Peripheral blood smear: 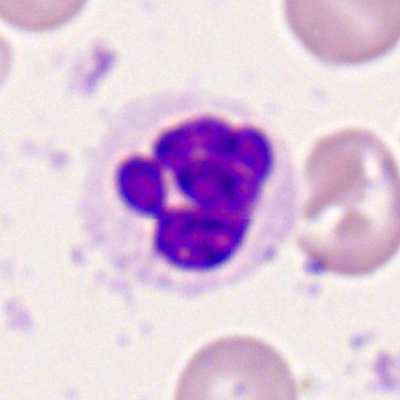Morphology consistent with a polymorphonuclear neutrophil.